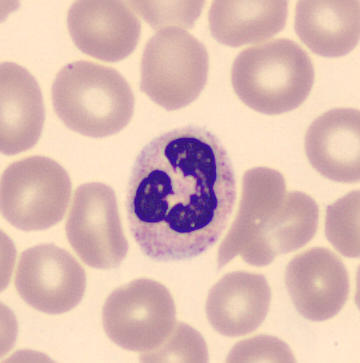

Peripheral blood smear; CellaVision DM96 digital cell image.

{"cell_type": "segmented neutrophil"}